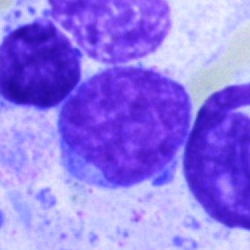
Classification — blast cell.